May-Grünwald-Giemsa stain; bone marrow aspirate smear
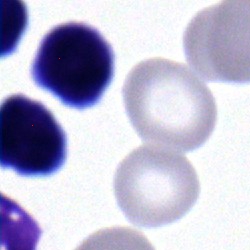 Impression → lymphocyte.